May-Grünwald-Giemsa/Pappenheim stain · 250 by 250 pixels · bone marrow aspirate smear
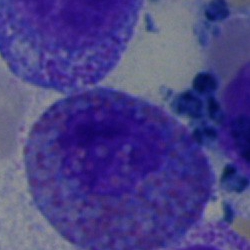

Specimen: bone marrow smear.
Morphological class: eosinophil.